Bone marrow aspirate smear. 40× objective, oil immersion: 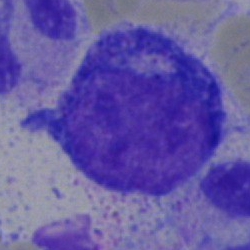Cell — pronormoblast.